Bone marrow aspirate smear.
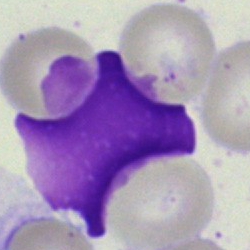
Q: What is shown here?
A: An artefact.